Brightfield, 40× oil-immersion objective. Bone marrow smear
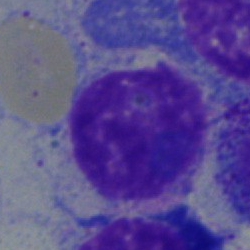

Specimen: bone marrow aspirate smear.
Morphological class: myelocyte.